Bone marrow smear.
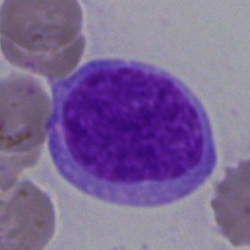
The cell is blast cell.